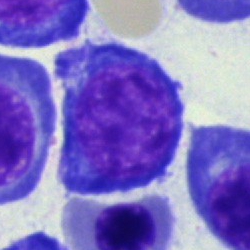 Cell: normoblast.